400×400 · peripheral blood film:
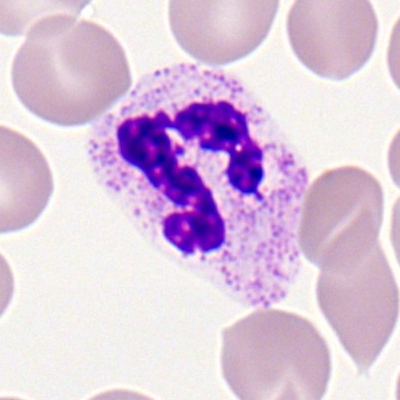

The cell is segmented neutrophil.